250 by 250 pixels. Bone marrow aspirate smear. Brightfield, 40× oil-immersion objective
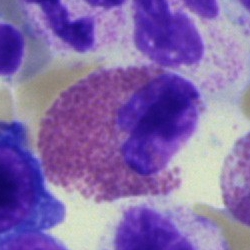Q: Identify the cell.
A: An eosinophil.